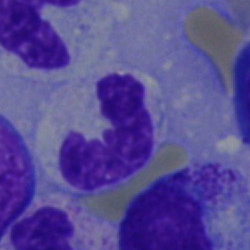

{"cell_type": "band-form neutrophil", "lineage": "myeloid"}